Bone marrow smear — 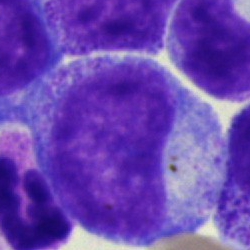
The cell is promyelocyte.